Bone marrow smear
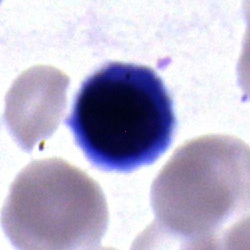

Morphological class = erythroblast.